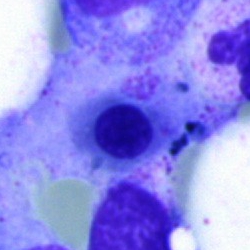
A nucleated red cell on a bone marrow smear.